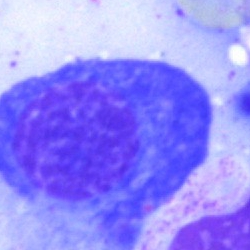 Q: What is the morphological classification of this cell?
A: A plasmacyte.